Bone marrow aspirate smear: 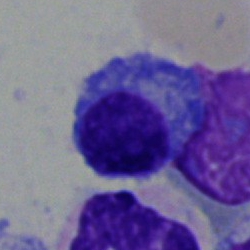
Morphology — plasma cell.